Bone marrow aspirate smear:
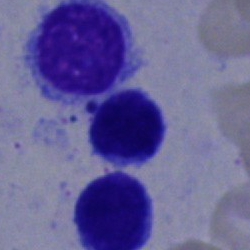

A lymphocyte.